Bone marrow smear. 250×250. May-Grünwald-Giemsa stain — 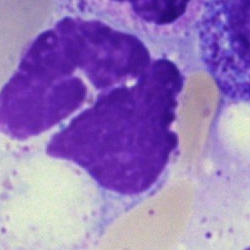

Showing an artifact.